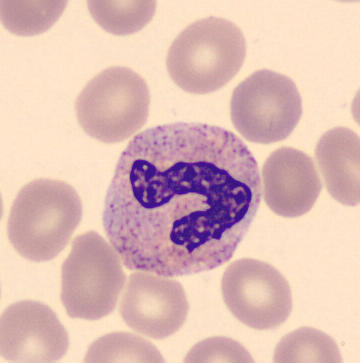
Showing a polymorphonuclear neutrophil.